Bone marrow aspirate smear — 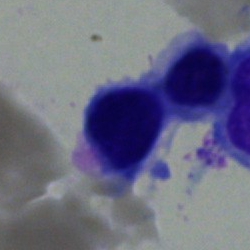 Nucleated red cell.